Peripheral blood smear
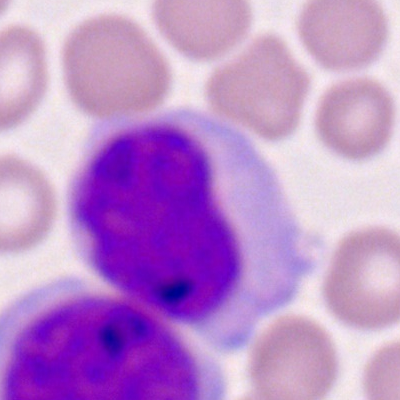
Classification = monocyte.